Bone marrow aspirate smear: 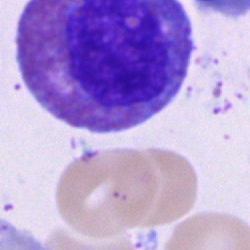Showing an eosinophil.